250 by 250 pixels. Bone marrow aspirate smear: 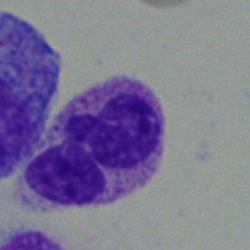 Q: Identify the cell.
A: A segmented neutrophil.